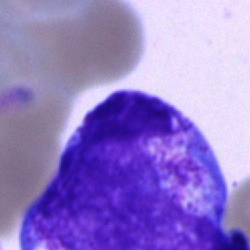
Bone marrow smear showing a promyelocyte.